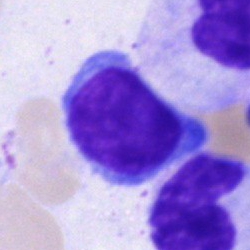

Q: What is shown here?
A: Lymphocyte.